Bone marrow aspirate smear; May-Grünwald-Giemsa/Pappenheim stain:
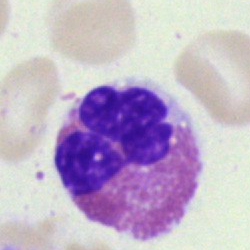
Morphology — eosinophil.